Bone marrow aspirate smear · May-Grünwald-Giemsa/Pappenheim stain:
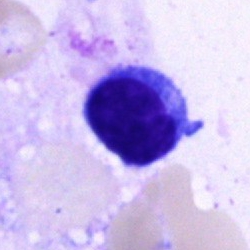

Q: What type of cell is this?
A: Lymphocyte.